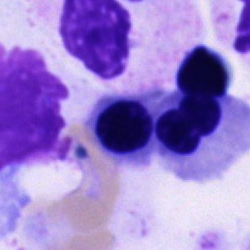Q: What cell is this?
A: Unidentifiable cell.